Bone marrow smear; May-Grünwald-Giemsa/Pappenheim stain.
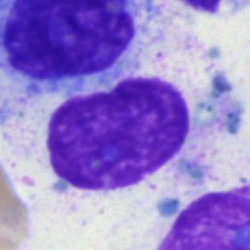An artefact.